Cropped around one cell; bone marrow aspirate smear
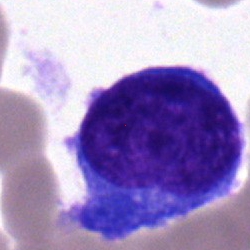

Q: What cell is this?
A: Plasma cell.